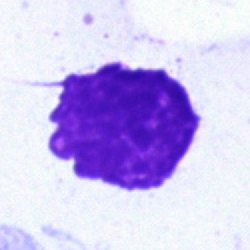 Morphology — artefact.